Bone marrow smear:
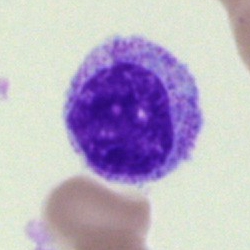

Cell = myelocyte.